Bone marrow aspirate smear — 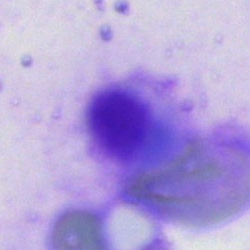
The classification is artefact.